Bone marrow aspirate smear.
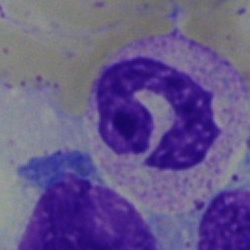Specimen: bone marrow smear.
Morphological class: neutrophil (band).
Lineage: myeloid.